Bone marrow aspirate smear
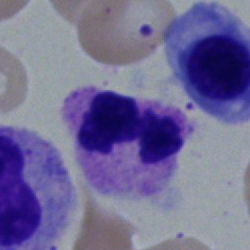

The morphological class is segmented neutrophil.